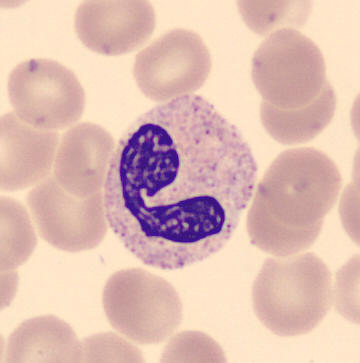 Specimen: peripheral blood film.
Classification: polymorphonuclear neutrophil.
Lineage: myeloid.